Bone marrow aspirate smear · 250×250 px.
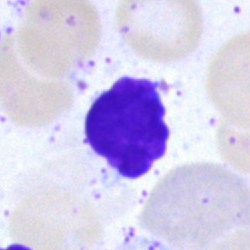

{"cell_type": "artifact"}